Bone marrow aspirate smear; 250 by 250 pixels; cell of interest centered in the field: 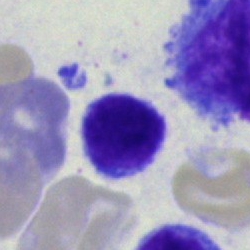Cell type — lymphocyte.